Bone marrow smear
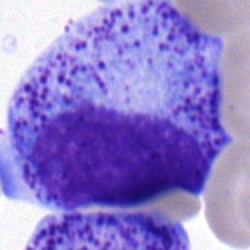 Morphological class: promyelocyte.